Bone marrow smear.
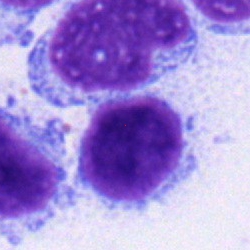 Impression → lymphocyte.